Brightfield, 40× oil-immersion objective · bone marrow smear · 250 by 250 pixels: 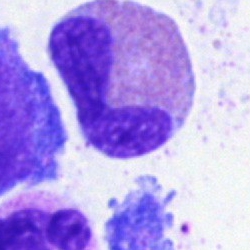

{"cell_type": "eosinophilic granulocyte"}